Bone marrow smear: 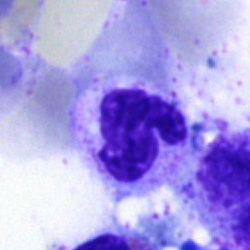 This is a segmented neutrophil.